250 by 250 pixels. 40× objective, oil immersion. Bone marrow smear:
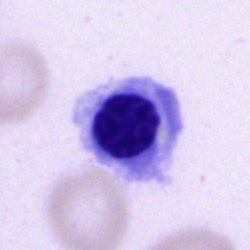

Impression → erythroblast.